Image size 250×250 · bone marrow aspirate smear · May-Grünwald-Giemsa/Pappenheim stain:
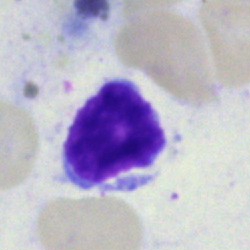
Cell — lymphocyte.